Bone marrow aspirate smear
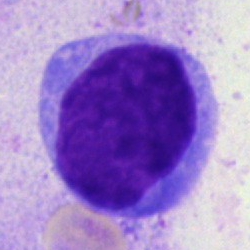{"cell_type": "blast"}